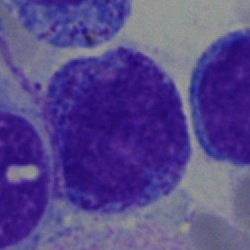
Morphological class = progranulocyte.